Bone marrow aspirate smear; Pappenheim-stained: 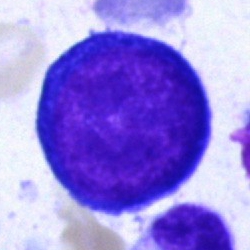
The classification is proerythroblast.